Bone marrow smear:
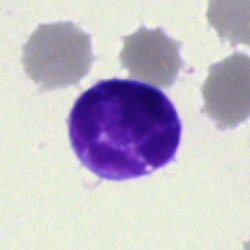 Morphology consistent with a lymphocyte.